250×250; May-Grünwald-Giemsa/Pappenheim stain; bone marrow smear: 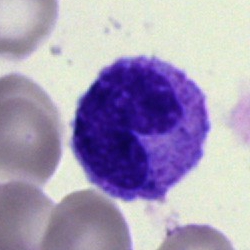
Morphology → stab cell.